Bone marrow aspirate smear: 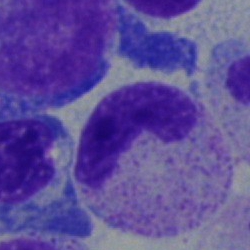

Cell at the center identified as a band-form neutrophil.